Bone marrow smear.
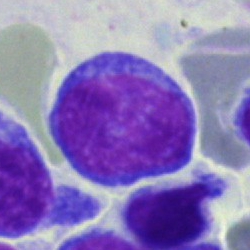
Cell type = proerythroblast.